Bone marrow smear. 40× oil immersion. Single-cell crop — 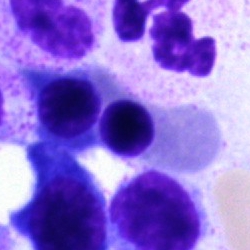

Q: Which cell type is shown here?
A: This is a nucleated red cell.